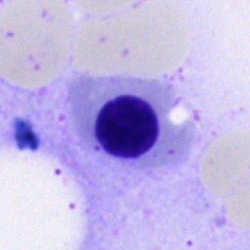
The cell is erythroblast.